MGG-stained · field centered on one cell · bone marrow smear:
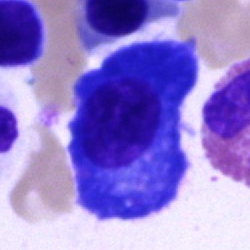 Impression → plasma cell.